May-Grünwald-Giemsa/Pappenheim stain. Bone marrow aspirate smear.
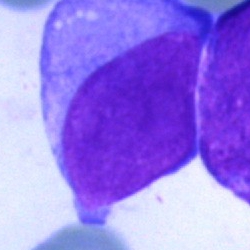
Classification = blast.